250×250. MGG-stained. Bone marrow smear:
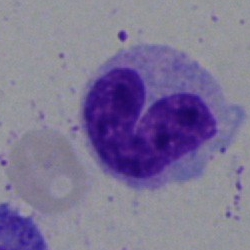

Cell at the center identified as a band-form neutrophil.